Bone marrow smear · field centered on one cell
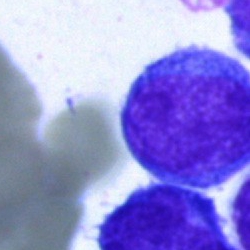

Morphological class: blast.